Bone marrow smear: 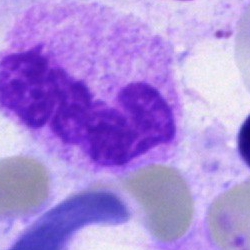 Cell at the center identified as an artifact.